Bone marrow smear: 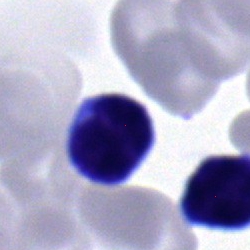Specimen: bone marrow smear.
Cell type: lymphocyte.
Lineage: lymphoid.